Cropped around one cell; bone marrow aspirate smear.
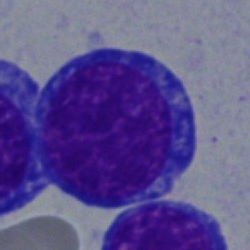
Classification = pronormoblast.